Bone marrow aspirate smear; single-cell crop:
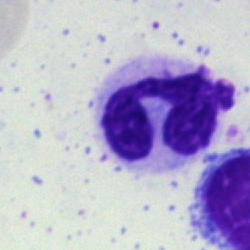
{"cell_type": "neutrophil (segmented)"}